Bone marrow aspirate smear · 250 by 250 pixels.
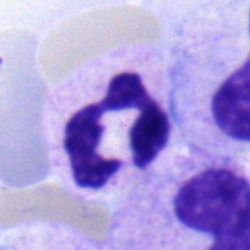 Q: Identify the cell.
A: Neutrophil (segmented).